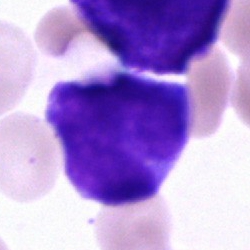The classification is blast.